MGG-stained; bone marrow aspirate smear — 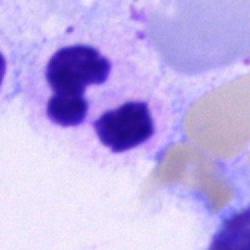
Specimen: bone marrow aspirate smear.
Morphological class: polymorphonuclear neutrophil.